Image size 250×250 · bone marrow aspirate smear:
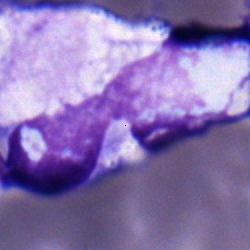 Classification = band-form neutrophil.